Peripheral blood film: 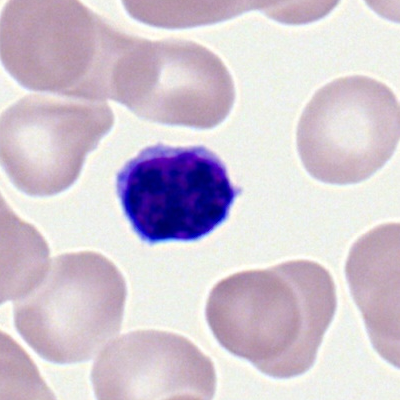Lymphocyte.